Peripheral blood smear.
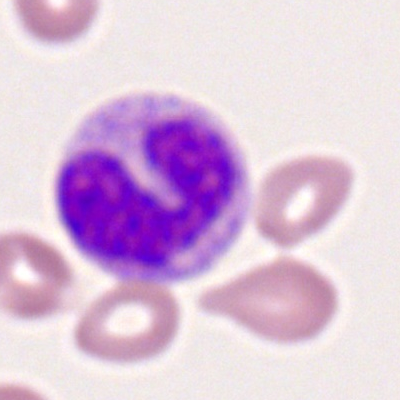
{"cell_type": "band-form neutrophil", "lineage": "myeloid"}